Bone marrow aspirate smear — 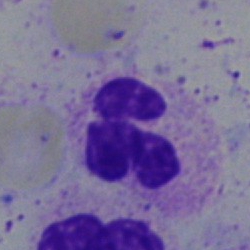Showing a segmented neutrophil.